Bone marrow aspirate smear:
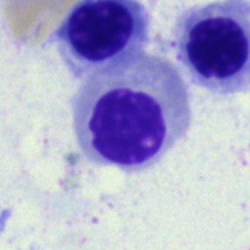

Showing a nucleated red blood cell.